Bone marrow smear · 250 by 250 pixels · 40× oil immersion:
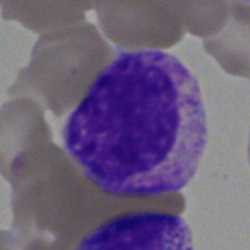The cell shown is a myelocyte.